250×250. Bone marrow aspirate smear: 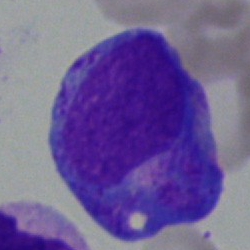{"cell_type": "promyelocyte", "lineage": "myeloid"}